Bone marrow smear · field centered on one cell · MGG-stained.
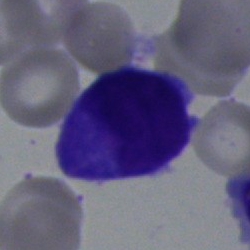
{"cell_type": "blast"}